40× objective, oil immersion · bone marrow smear: 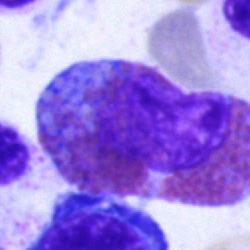

The cell is eosinophilic granulocyte.